Bone marrow smear. May-Grünwald-Giemsa/Pappenheim stain
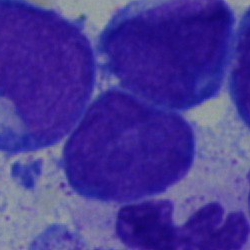 This is a blast.